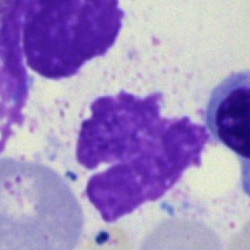

Specimen: bone marrow smear.
Classification: artifact.